Bone marrow aspirate smear:
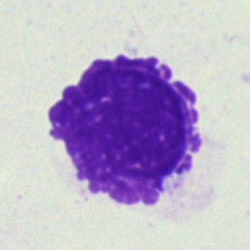
Classification — artefact.